Bone marrow smear:
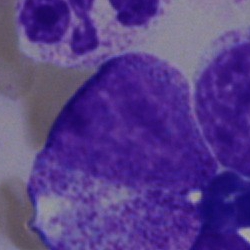
Q: What is shown here?
A: It is a myelocyte.